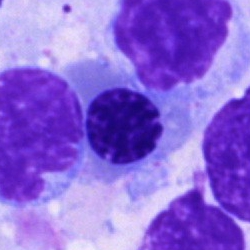Q: What type of cell is this?
A: Erythroblast.